Bone marrow aspirate smear.
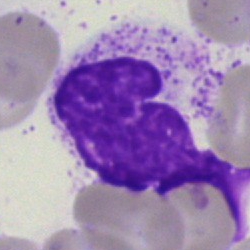

Q: What is shown here?
A: This is an artefact.